Bone marrow aspirate smear. May-Grünwald-Giemsa/Pappenheim stain. Cell of interest centered in the field:
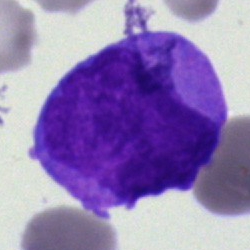 Cell at the center identified as a blast.